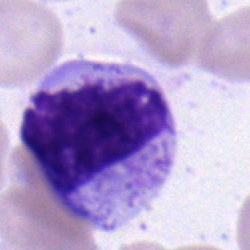
Bone marrow smear showing a myelocyte.